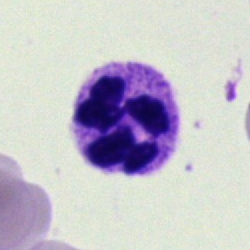Q: What is shown here?
A: A polymorphonuclear neutrophil.